Peripheral blood film — 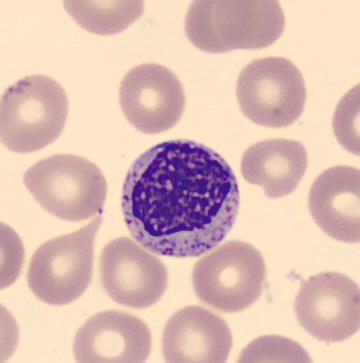
Classification — myelocyte.